Bone marrow smear; brightfield, 40× oil-immersion objective:
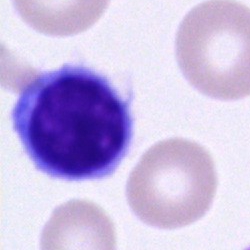Specimen: bone marrow smear.
Morphological class: lymphocyte.
Lineage: lymphoid.